250×250; bone marrow aspirate smear; brightfield microscopy, 40× oil immersion
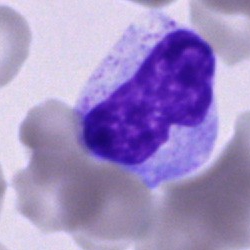Specimen: bone marrow smear.
Cell type: unidentifiable cell.